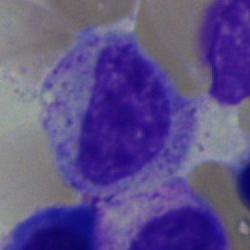
Single-cell crop from a bone marrow smear: myelocyte.